Single-cell crop. Bone marrow aspirate smear:
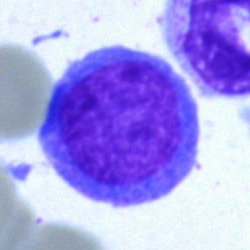Impression — blast.